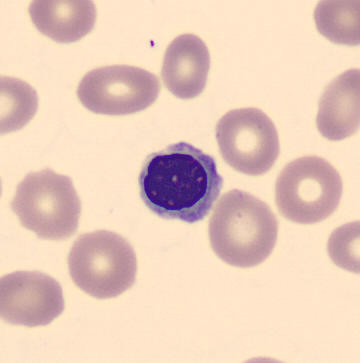
Morphology → normoblast.